Bone marrow smear · cropped around one cell · 250×250: 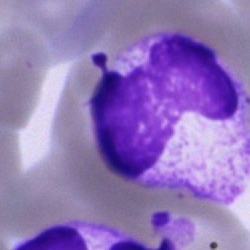 Impression → unidentifiable cell.